Bone marrow aspirate smear · cropped around one cell — 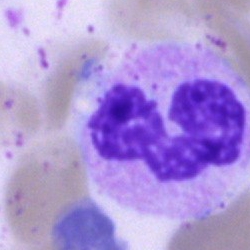

Cell type: segmented neutrophil.